Bone marrow smear · brightfield microscopy, 40× oil immersion.
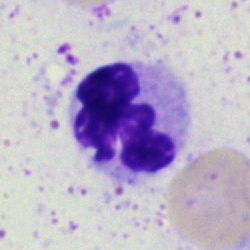
Classification = neutrophil (segmented).